Bone marrow smear. 40× objective, oil immersion — 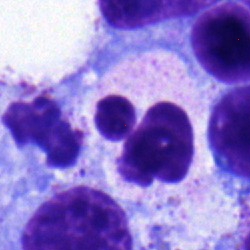

This is a segmented neutrophil.